Brightfield microscopy, 40× oil immersion; bone marrow smear
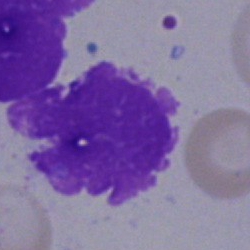Q: What is shown here?
A: It is an artefact.